Peripheral blood film. Romanowsky-stained: 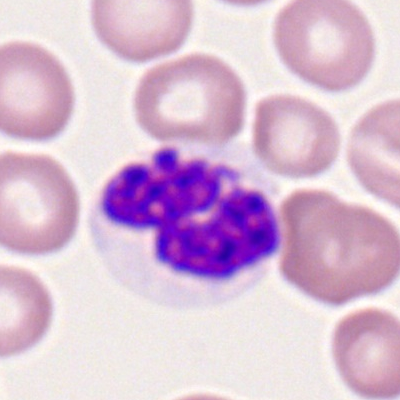 Showing a neutrophil (segmented).